250×250. MGG-stained. Bone marrow aspirate smear.
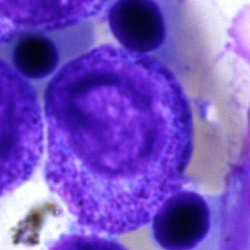
A myelocyte.